Bone marrow aspirate smear. 40× objective, oil immersion: 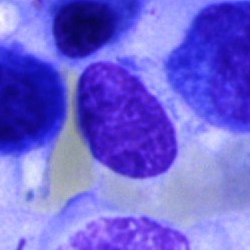An artefact.